Bone marrow smear:
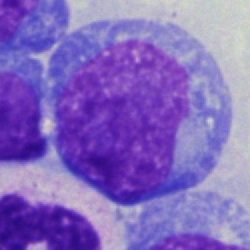 Classification: blast.